250×250 px; bone marrow aspirate smear — 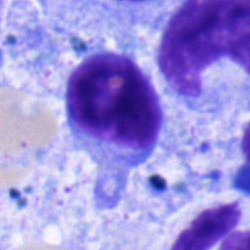Cell type = lymphocyte.